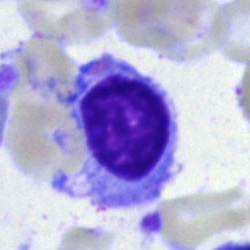Specimen: bone marrow smear.
Morphological class: lymphocyte.
Lineage: lymphoid.